Bone marrow aspirate smear
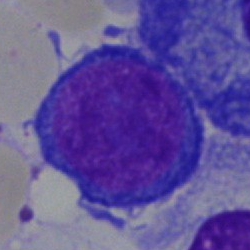 Morphological class: normoblast.